Romanowsky-type stain. Peripheral blood smear: 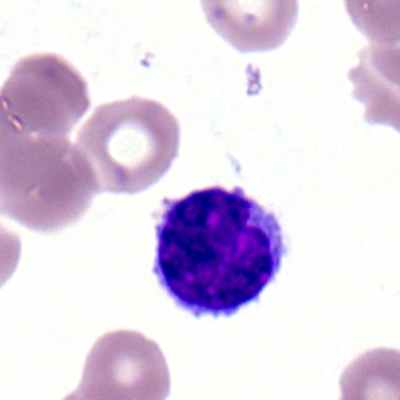
Specimen: peripheral blood film.
Morphological class: lymphocyte.